Pappenheim-stained · bone marrow aspirate smear
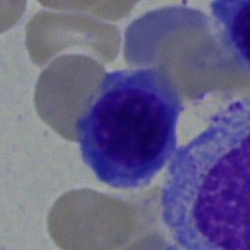
Specimen: bone marrow aspirate smear.
Morphological class: nucleated red cell.
Lineage: erythroid.